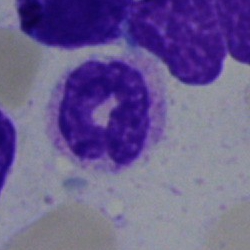
Cell at the center identified as a segmented neutrophil.